Bone marrow smear
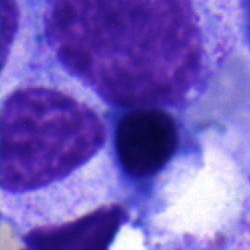

The cell shown is a myelocyte.